Single-cell crop · bone marrow aspirate smear: 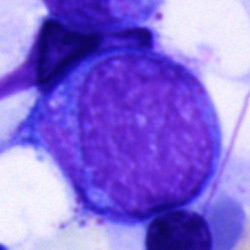The cell shown is a progranulocyte.